May-Grünwald-Giemsa/Pappenheim stain. Bone marrow aspirate smear — 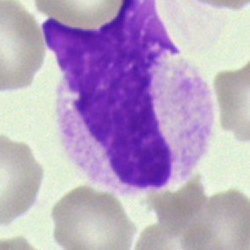
Artefact.